Bone marrow smear; MGG-stained — 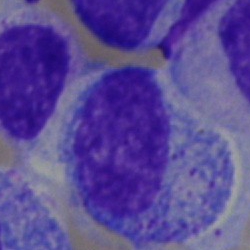

Specimen: bone marrow aspirate smear.
Cell: progranulocyte.
Lineage: myeloid.